Bone marrow aspirate smear.
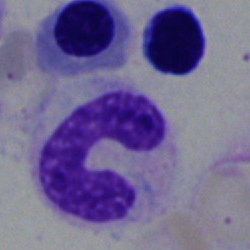

Showing a stab cell.